Bone marrow aspirate smear.
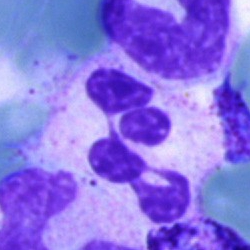 This is a segmented neutrophil.